Bone marrow aspirate smear. 250×250
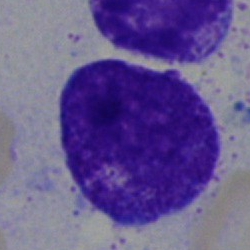
The cell shown is a promyelocyte.